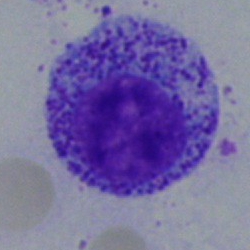
Cell — myelocyte.